Bone marrow aspirate smear; May-Grünwald-Giemsa stain: 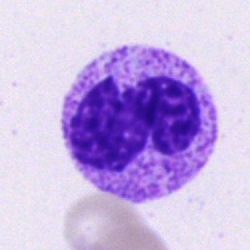

Cell — neutrophil (segmented).